Bone marrow smear; brightfield microscopy, 40× oil immersion — 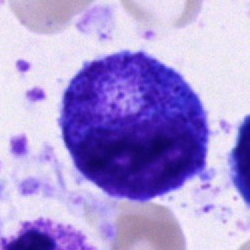Cell type — progranulocyte.